Brightfield, 40× oil-immersion objective · bone marrow aspirate smear: 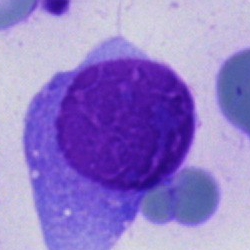
This is an unidentifiable cell.